250×250 · bone marrow smear: 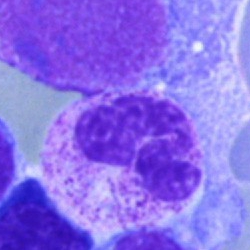 Showing a neutrophil (segmented).